Bone marrow smear; single-cell crop; 250 by 250 pixels — 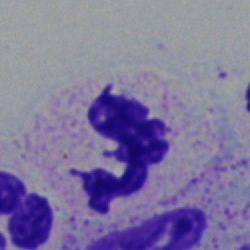
Cell: segmented neutrophil.